Cell of interest centered in the field; MGG-stained; bone marrow smear:
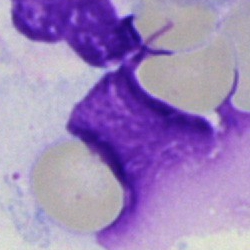Morphology — artifact.